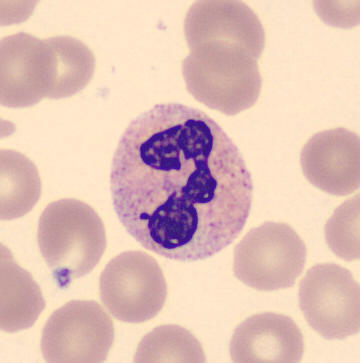Cell = segmented neutrophil.

Image: Peripheral blood smear · cropped around one cell.